Field centered on one cell · bone marrow smear · MGG-stained: 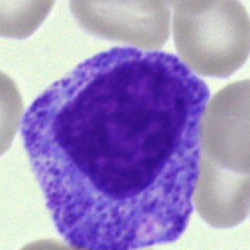Q: What type of cell is this?
A: Progranulocyte.